Bone marrow aspirate smear. Brightfield, 40× oil-immersion objective:
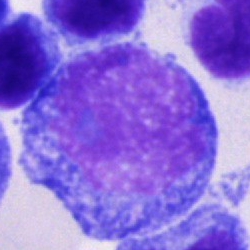 Morphology consistent with a progranulocyte.